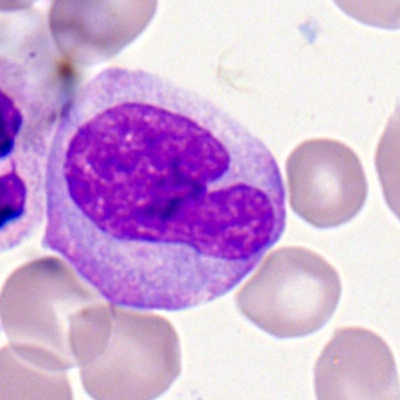

A monocyte on a peripheral blood smear.